Bone marrow aspirate smear. Cell of interest centered in the field: 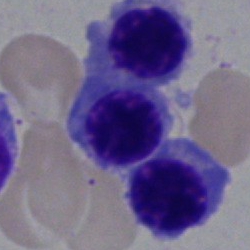

The cell shown is an erythroblast.